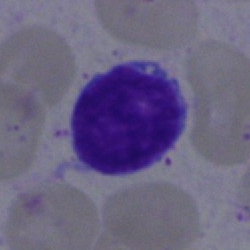 {"cell_type": "lymphocyte"}